Single-cell crop; bone marrow aspirate smear.
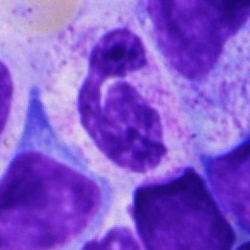
Morphology consistent with a neutrophil (segmented).